Bone marrow aspirate smear:
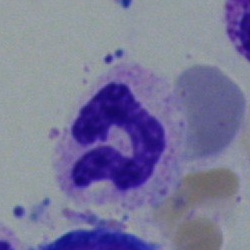 A segmented neutrophil.